Bone marrow smear.
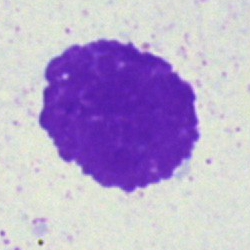
Morphology — artefact.